Pappenheim-stained. Cell of interest centered in the field. Bone marrow smear.
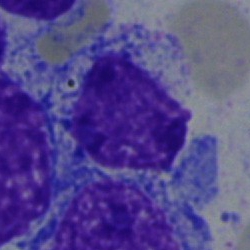

{"cell_type": "blast"}